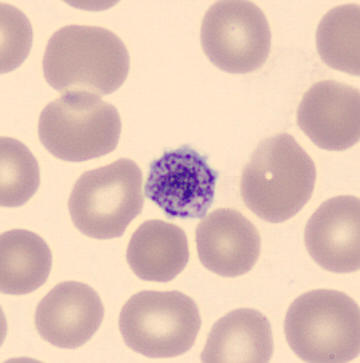Specimen: peripheral blood smear.
Morphological class: thrombocyte.